Image size 250×250 · bone marrow aspirate smear · cropped around one cell — 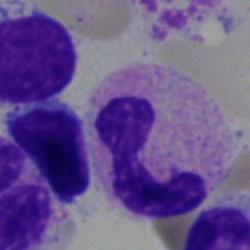 Segmented neutrophil.